Cell of interest centered in the field · bone marrow aspirate smear: 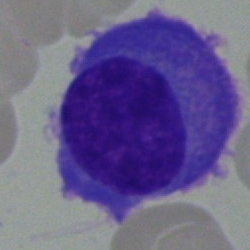 Classification = plasma cell.